Bone marrow smear:
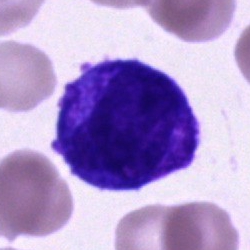The cell is unidentifiable cell.